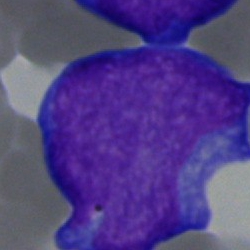
Bone marrow aspirate smear, cell at the center — blast cell.